Single-cell crop; bone marrow aspirate smear:
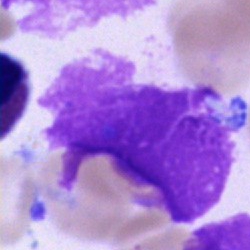

Morphology consistent with an artefact.